Bone marrow smear; MGG-stained — 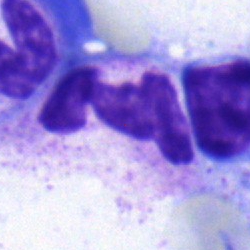

Morphology → neutrophil (segmented).